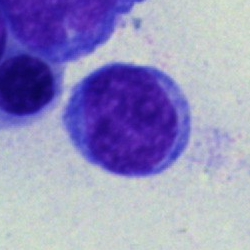

Cell at the center identified as a lymphocyte.